Bone marrow aspirate smear: 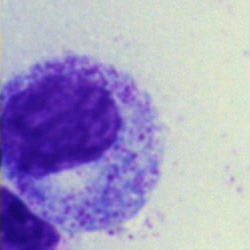

Q: What type of cell is this?
A: Myelocyte.